May-Grünwald-Giemsa/Pappenheim stain · bone marrow aspirate smear · brightfield microscopy, 40× oil immersion
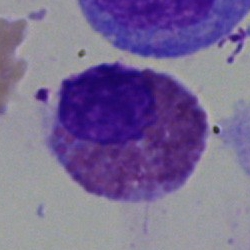{"cell_type": "eosinophil", "lineage": "myeloid"}